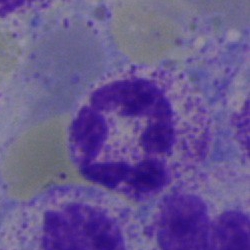

Cell type = polymorphonuclear neutrophil.